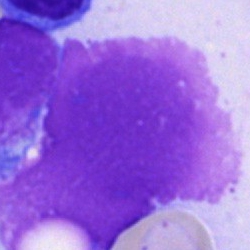
Bone marrow smear showing an artefact.